Bone marrow smear · 40× objective, oil immersion · MGG-stained
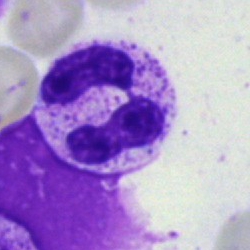
{"cell_type": "neutrophil (segmented)"}